250 by 250 pixels · bone marrow aspirate smear:
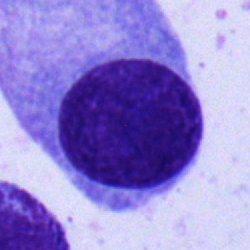 Morphology → plasmacyte.